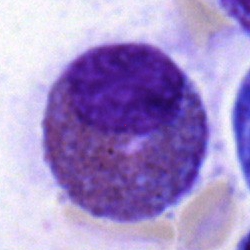The cell type is eosinophilic granulocyte.